Bone marrow smear · May-Grünwald-Giemsa stain:
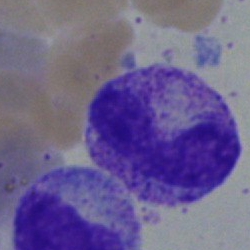 The cell shown is a neutrophil (band).